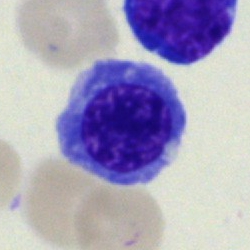The cell is erythroblast.